40× objective, oil immersion; bone marrow smear
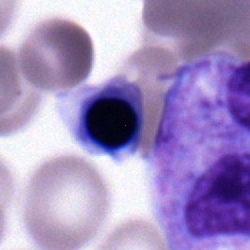
Showing a nucleated red cell.